250×250; bone marrow smear: 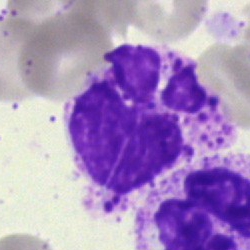
A basophil.